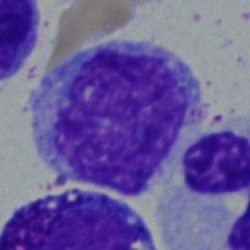 The classification is monocyte.